Bone marrow smear:
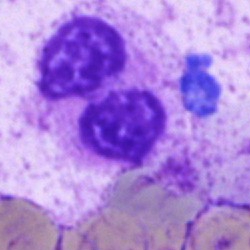 A segmented neutrophil.